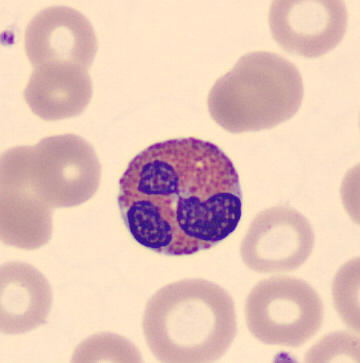

Cell — eosinophilic granulocyte. Image: Peripheral blood smear · CellaVision DM96 digital cell image.